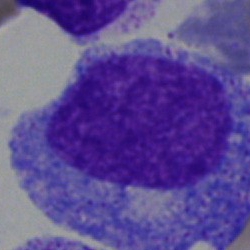
Classification — progranulocyte.